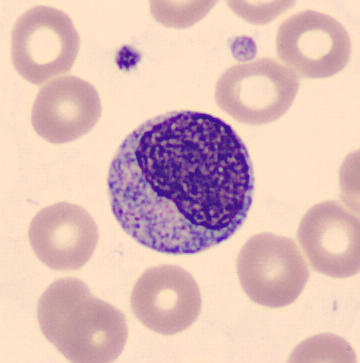
Image: Peripheral blood film; 360×363; single-cell crop.

Morphology → myelocyte.